Bone marrow aspirate smear · image size 250×250 — 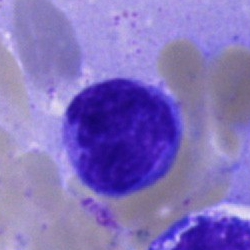
The cell type is monocyte.